Bone marrow aspirate smear.
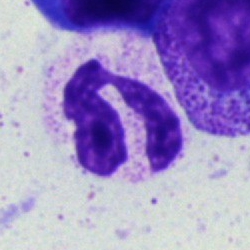 Morphology consistent with a neutrophil (segmented).